Bone marrow aspirate smear; Pappenheim-stained: 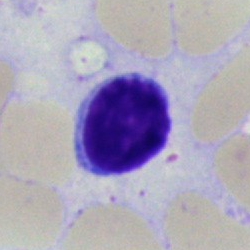 Lymphocyte.